Bone marrow smear — 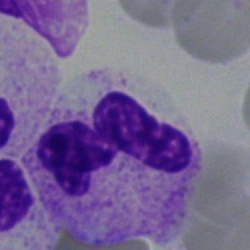

Cell type = neutrophil (segmented).